Bone marrow smear — 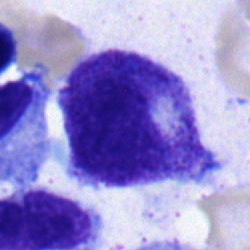
Myelocyte.